Bone marrow smear: 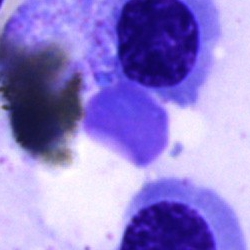 The cell type is unidentifiable cell.